Bone marrow aspirate smear
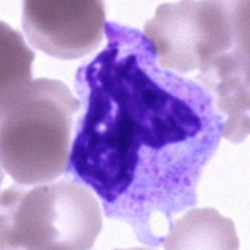Cell at the center identified as a neutrophil (segmented).